Bone marrow smear · cropped around one cell.
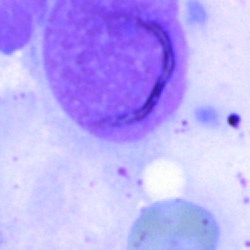 Artefact.